Bone marrow aspirate smear
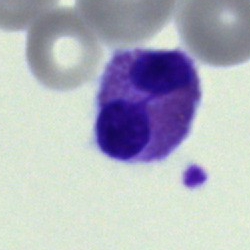 An eosinophil.